Bone marrow smear.
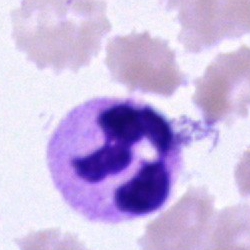
Q: What type of cell is this?
A: This is a polymorphonuclear neutrophil.